Bone marrow smear — 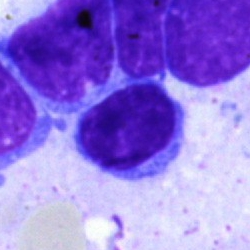Q: What is the morphological classification of this cell?
A: This is a lymphocyte.